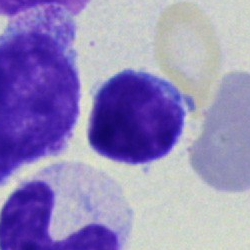

Specimen: bone marrow aspirate smear.
Cell: lymphocyte.